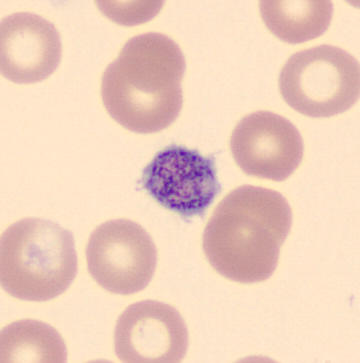

360×363 px · MGG-stained · peripheral blood film.
Classification = thrombocyte.